Brightfield, 40× oil-immersion objective; bone marrow smear:
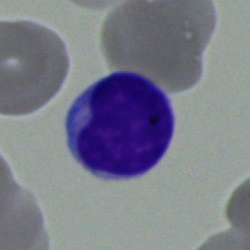
Lymphocyte.